May-Grünwald-Giemsa stain · bone marrow aspirate smear · 40× oil immersion.
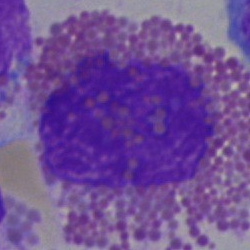Cell at the center identified as an eosinophil.